Bone marrow smear
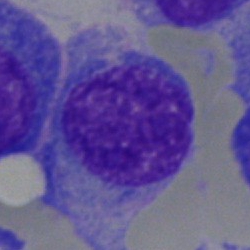 Showing a plasma cell.